Bone marrow aspirate smear — 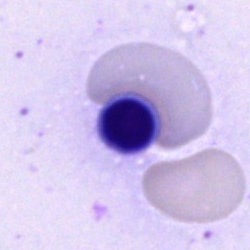
Cell at the center identified as an erythroblast.